Peripheral blood film.
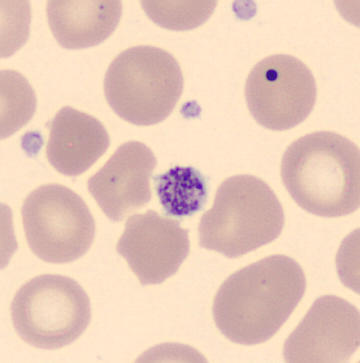 Q: What is shown here?
A: It is a thrombocyte.